250 by 250 pixels · May-Grünwald-Giemsa/Pappenheim stain · bone marrow smear — 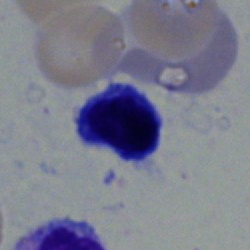 Q: What cell is this?
A: A lymphocyte.